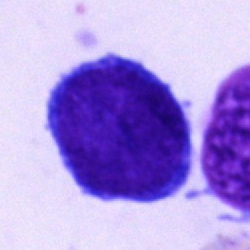

Q: Identify the cell.
A: It is a blast cell.